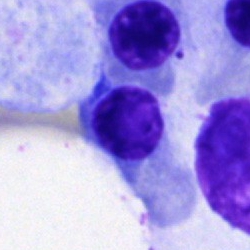

This is an artefact.